Cell of interest centered in the field · bone marrow smear
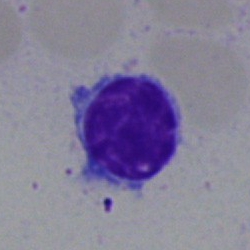 Specimen: bone marrow aspirate smear.
Cell type: lymphocyte.
Lineage: lymphoid.